Bone marrow aspirate smear — 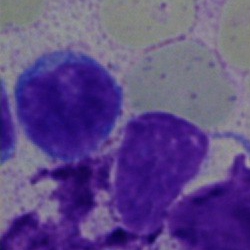
Cell — lymphocyte.